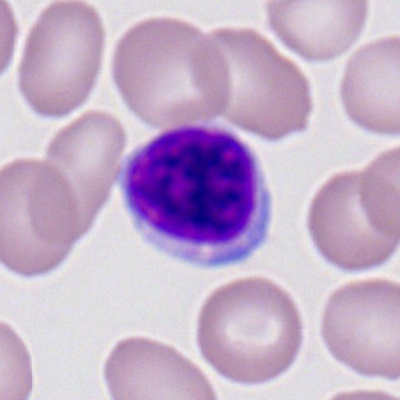

Cell — typical lymphocyte.